Bone marrow aspirate smear — 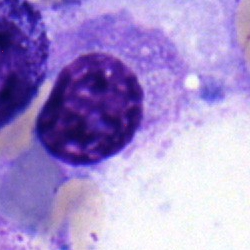Specimen: bone marrow smear.
Morphological class: plasmacyte.